Bone marrow aspirate smear. May-Grünwald-Giemsa/Pappenheim stain. 250 by 250 pixels
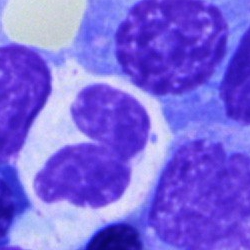 Q: What cell is this?
A: Neutrophil (segmented).